Bone marrow smear:
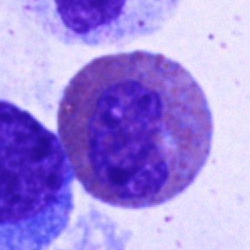 Impression → eosinophilic granulocyte.